Cell of interest centered in the field. Bone marrow smear:
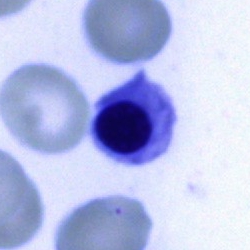A nucleated red blood cell.